Peripheral blood film: 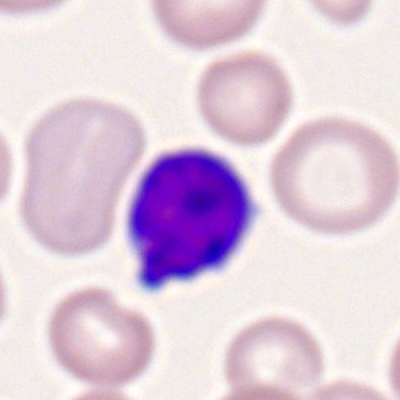
This is a lymphocyte.